MGG-stained; bone marrow aspirate smear:
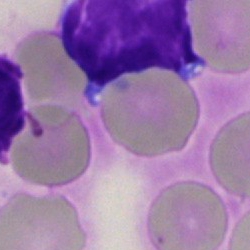An artifact.